Bone marrow aspirate smear. Image size 250×250:
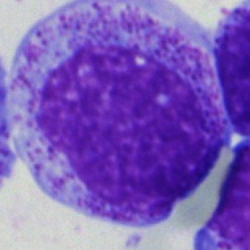

Morphology — progranulocyte.